250×250 px; bone marrow smear; cropped around one cell
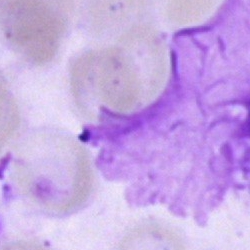The cell shown is an artefact.